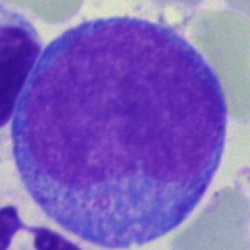
Q: What is shown here?
A: Promyelocyte.